Bone marrow aspirate smear:
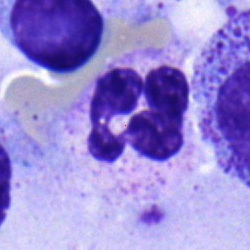Morphology — neutrophil (segmented).